Bone marrow smear: 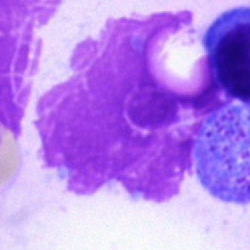Morphology consistent with an artifact.